Image size 250×250. Bone marrow aspirate smear
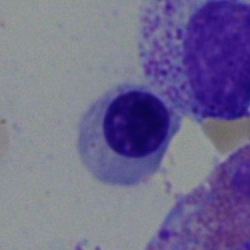The cell shown is an erythroblast.